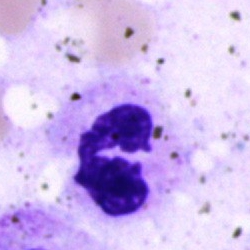 Single-cell crop from a bone marrow smear: segmented neutrophil.